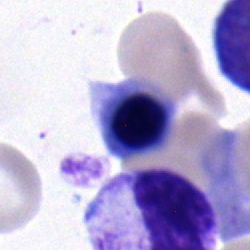

Bone marrow smear showing a normoblast.